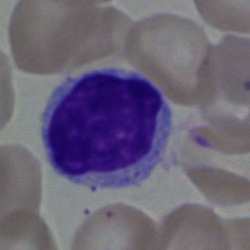 The cell is lymphocyte.